Bone marrow aspirate smear. Single-cell crop
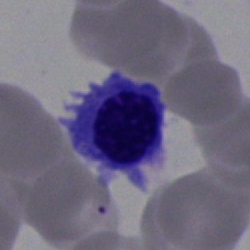

Morphological class = erythroblast.